250×250 px. Bone marrow smear
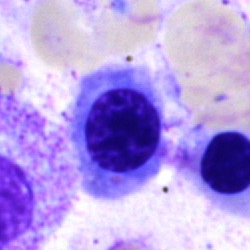
Classification — erythroblast.